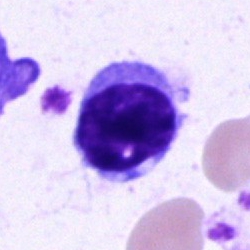

This is a lymphocyte.